Bone marrow aspirate smear
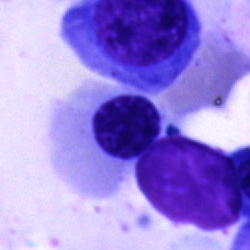{"cell_type": "normoblast"}